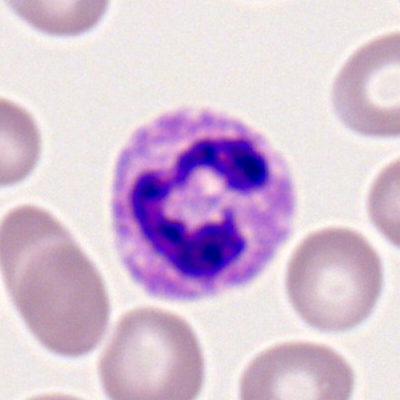Peripheral blood film, cell at the center — polymorphonuclear neutrophil.